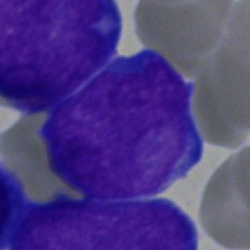 Specimen: bone marrow smear.
Cell type: blast.